Bone marrow aspirate smear.
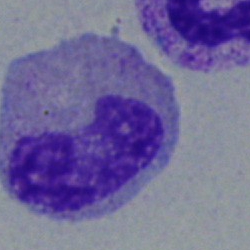 Q: Which cell type is shown here?
A: Band-form neutrophil.